Peripheral blood smear.
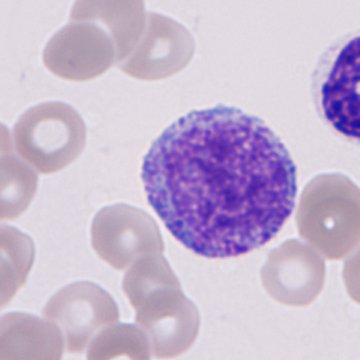 Morphology → granulocyte precursor.